40× oil immersion. Bone marrow smear. Pappenheim-stained
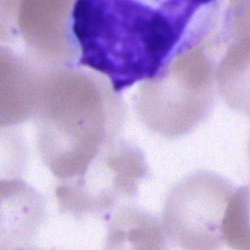Unidentifiable cell.